Bone marrow smear:
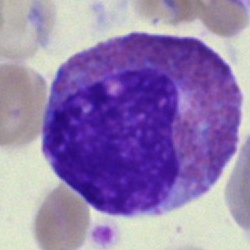The cell type is eosinophil.